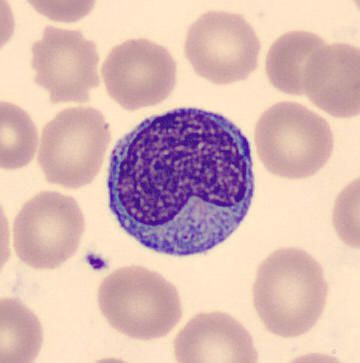 Peripheral blood film. The cell is monocyte.